Bone marrow aspirate smear · brightfield, 40× oil-immersion objective
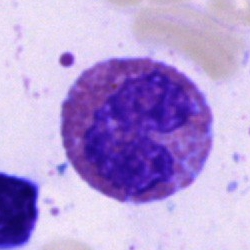

Morphology consistent with an eosinophilic granulocyte.